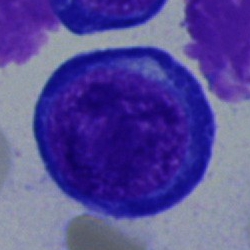Classification: proerythroblast.